250 by 250 pixels; bone marrow aspirate smear — 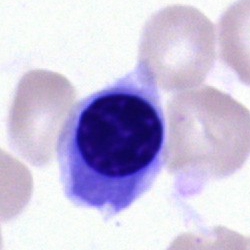 Showing a nucleated red cell.